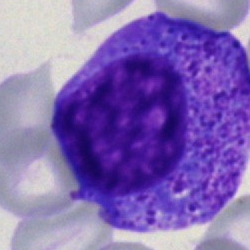 Cell type = promyelocyte.